Brightfield microscopy, 40× oil immersion. May-Grünwald-Giemsa/Pappenheim stain. Bone marrow smear: 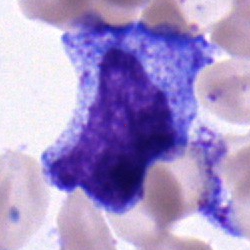

Q: Identify the cell.
A: Progranulocyte.